Bone marrow smear:
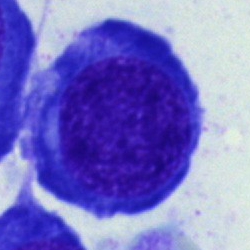

A nucleated red cell.